Peripheral blood film.
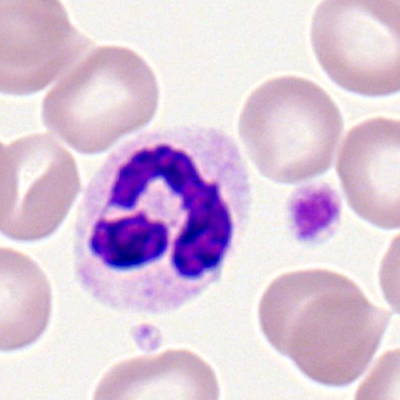

Impression — segmented neutrophil.